Bone marrow smear — 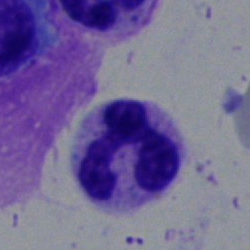 This is a neutrophil (segmented).